Bone marrow aspirate smear:
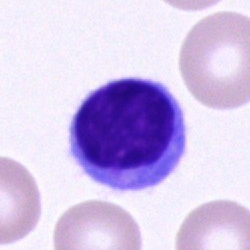

This is a lymphocyte.